Bone marrow aspirate smear — 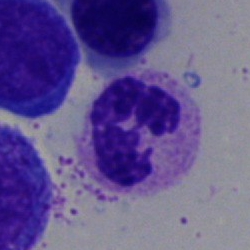
The cell shown is a neutrophil (segmented).